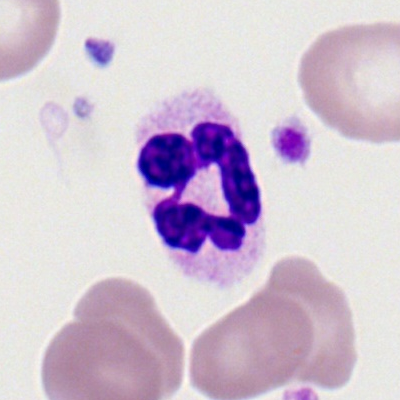

Q: Which cell type is shown here?
A: Polymorphonuclear neutrophil.